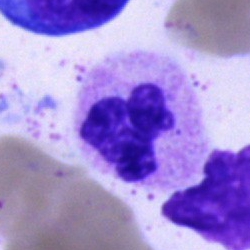

Classification — polymorphonuclear neutrophil.